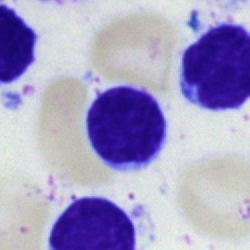 Specimen: bone marrow smear.
Cell type: lymphocyte.
Lineage: lymphoid.